Bone marrow aspirate smear; May-Grünwald-Giemsa stain — 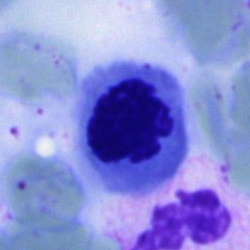

Morphology → erythroblast.